Bone marrow aspirate smear
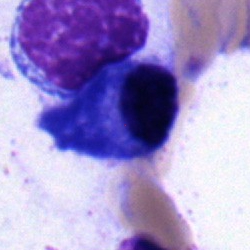 Showing a plasma cell.